Bone marrow aspirate smear: 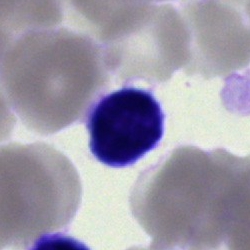 Morphological class: lymphocyte.